Bone marrow smear
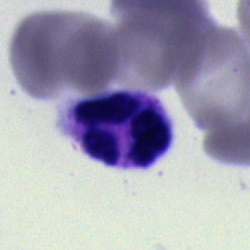

A segmented neutrophil.